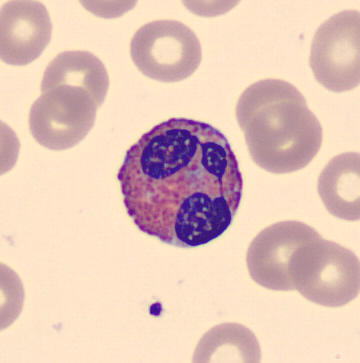{"cell_type": "eosinophilic granulocyte", "lineage": "myeloid"} Image: Cell of interest centered in the field; peripheral blood smear.